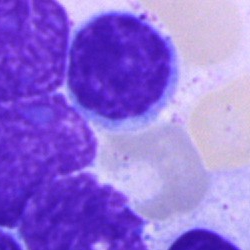

Cell = lymphocyte.